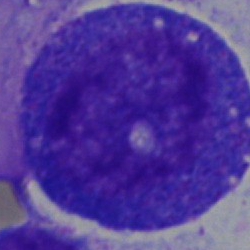
Bone marrow aspirate smear, cell at the center — progranulocyte.